Bone marrow smear — 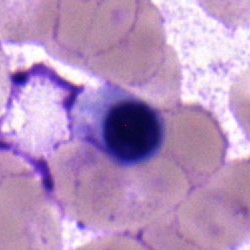Q: Which cell type is shown here?
A: It is a normoblast.